Bone marrow smear
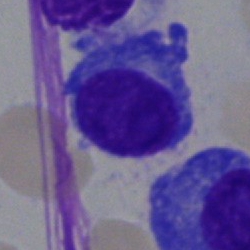

Showing a plasma cell.